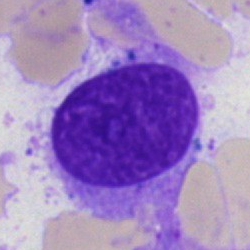

Bone marrow smear showing an artefact.